Pappenheim-stained. Bone marrow aspirate smear
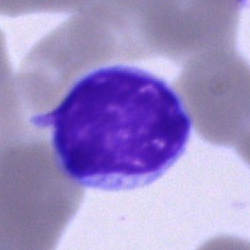
{"cell_type": "lymphocyte"}